Bone marrow aspirate smear · field centered on one cell · 250×250 px.
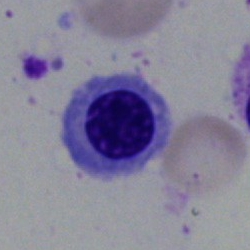The morphological class is normoblast.